Bone marrow aspirate smear
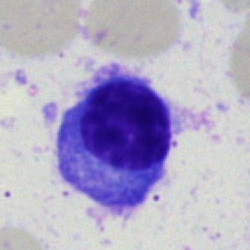Q: What is shown here?
A: This is a plasma cell.